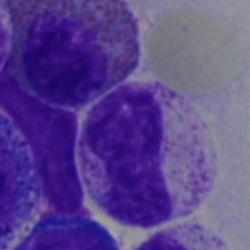

Band neutrophil.